Bone marrow smear — 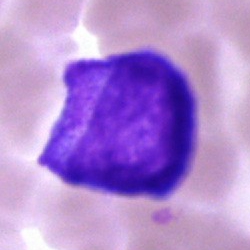Cell at the center identified as a blast.